Bone marrow smear — 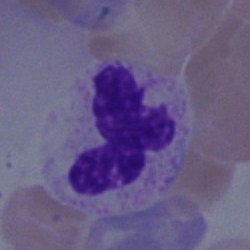 The morphological class is neutrophil (segmented).